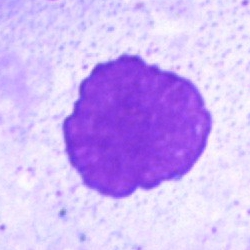

Specimen: bone marrow smear.
Cell: artifact.